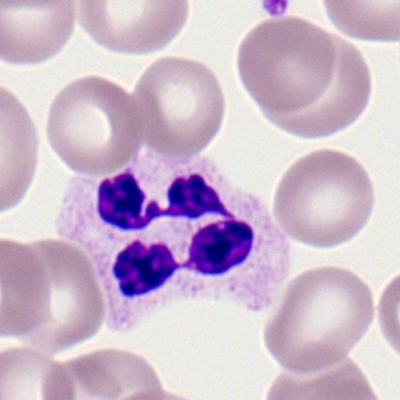Q: What cell is this?
A: A segmented neutrophil.